250 by 250 pixels · bone marrow aspirate smear:
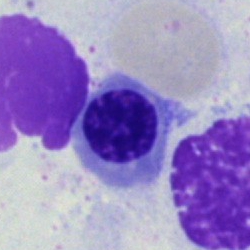

Specimen: bone marrow aspirate smear.
Morphological class: nucleated red cell.
Lineage: erythroid.